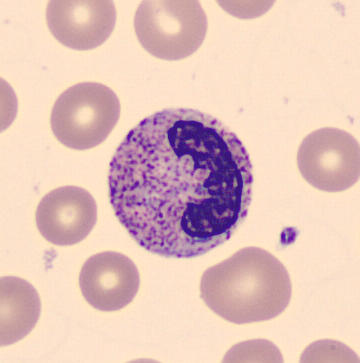Preparation: Peripheral blood film. Impression → band-form neutrophil.